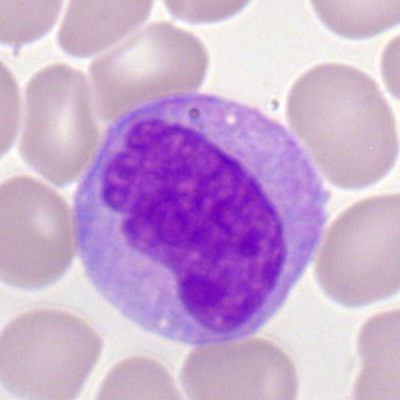
Classification = monocyte.